40× oil immersion · bone marrow aspirate smear:
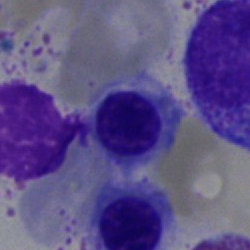 Q: What type of cell is this?
A: A nucleated red cell.